Bone marrow aspirate smear — 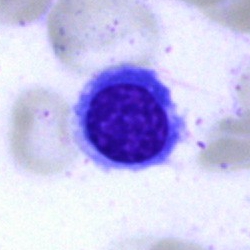This is a nucleated red cell.